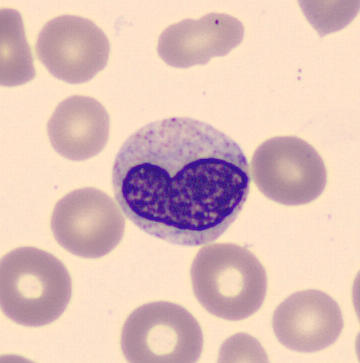

Image: Peripheral blood film. Q: What is shown here?
A: A metamyelocyte.